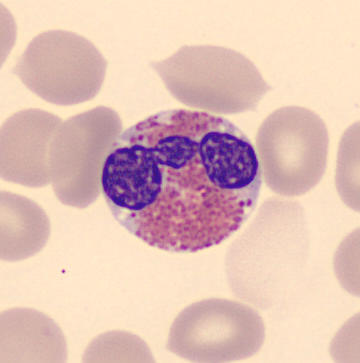

Cell of interest centered in the field; peripheral blood film. Morphology consistent with an eosinophil.